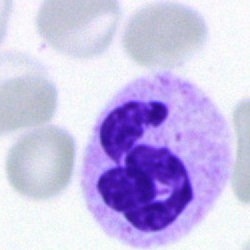 Single-cell crop from a bone marrow smear: polymorphonuclear neutrophil.